Bone marrow aspirate smear
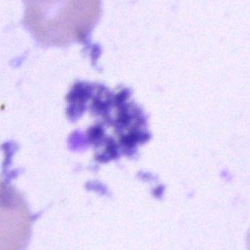

Classification = artifact.